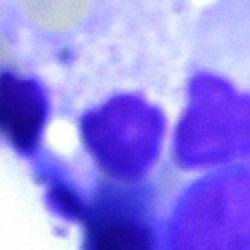
Cell type = artifact.